Bone marrow aspirate smear.
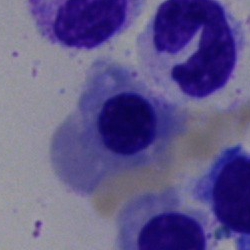

This is a normoblast.